Bone marrow aspirate smear: 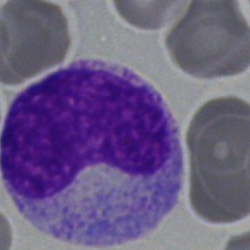

Q: What is the morphological classification of this cell?
A: It is a metamyelocyte.